Bone marrow aspirate smear: 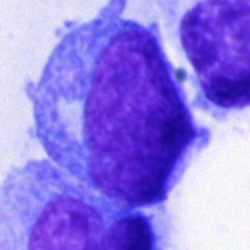

Blast.